Bone marrow smear · May-Grünwald-Giemsa stain
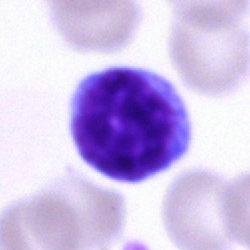Q: Identify the cell.
A: This is a lymphocyte.